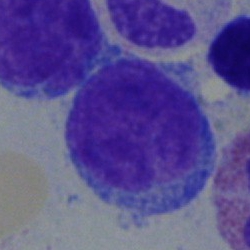 Specimen: bone marrow aspirate smear.
Cell type: blast.